Bone marrow aspirate smear — 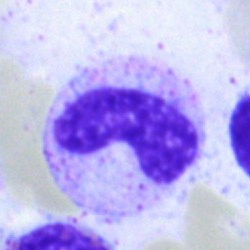

{"cell_type": "band neutrophil"}